Peripheral blood film; Romanowsky stain — 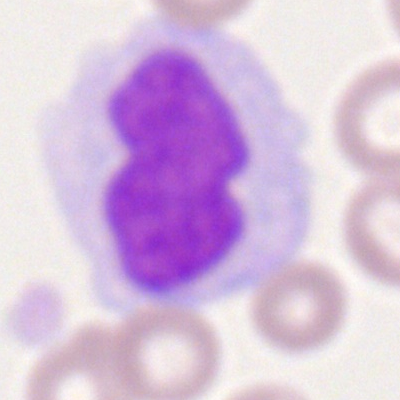 Cell — monocyte.